Bone marrow aspirate smear: 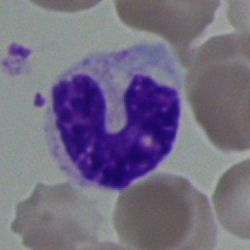
Cell type = band neutrophil.